40× objective, oil immersion · bone marrow aspirate smear · cropped around one cell
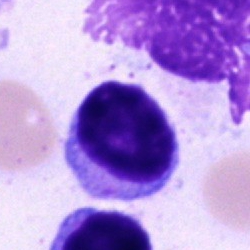Cell type — lymphocyte.